Bone marrow smear. Brightfield, 40× oil-immersion objective:
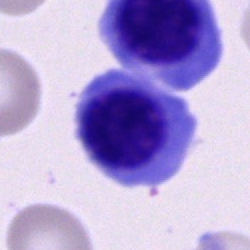 Impression — nucleated red cell.